40× oil immersion · bone marrow smear · 250×250: 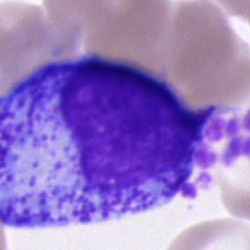
Morphological class = progranulocyte.